Pappenheim-stained · bone marrow aspirate smear.
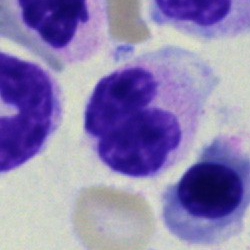
Specimen: bone marrow smear.
Cell type: polymorphonuclear neutrophil.
Lineage: myeloid.